May-Grünwald-Giemsa stain. 250×250 px. Bone marrow aspirate smear:
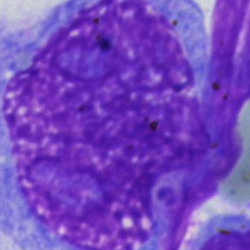 Morphological class — artefact.